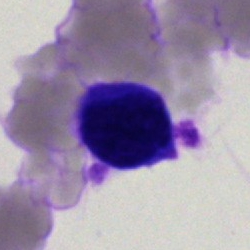 Cell — artifact.